Bone marrow aspirate smear:
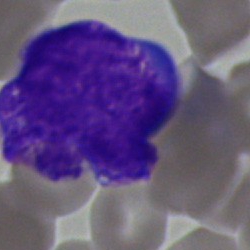
Q: Which cell type is shown here?
A: It is a blast cell.